250 by 250 pixels. Bone marrow aspirate smear: 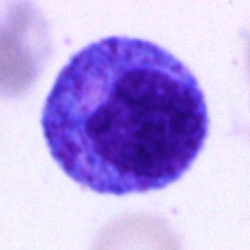

Morphology consistent with a progranulocyte.